Bone marrow aspirate smear:
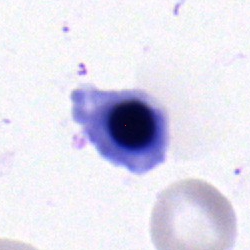A nucleated red blood cell.